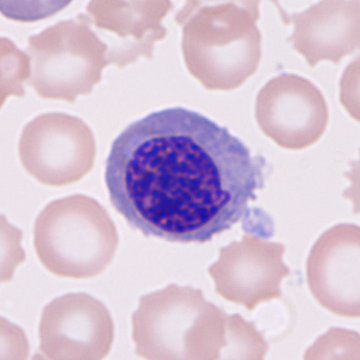 The morphological class is nucleated red blood cell.
May Grünwald-Giemsa stain. CellaVision DM96. Peripheral blood smear.